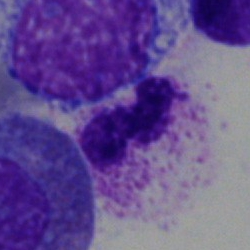
Single-cell crop from a bone marrow smear: segmented neutrophil.